Bone marrow smear: 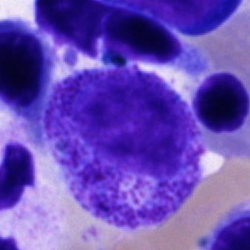Classification = progranulocyte.